Cell of interest centered in the field. Bone marrow aspirate smear. May-Grünwald-Giemsa/Pappenheim stain: 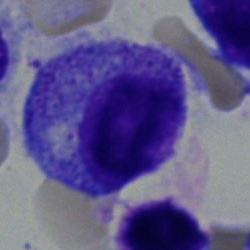

Myelocyte.